Bone marrow aspirate smear
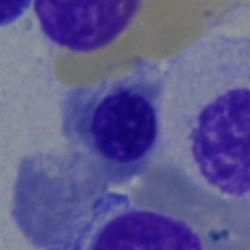
The classification is erythroblast.